Bone marrow aspirate smear
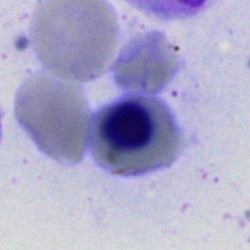This is a nucleated red blood cell.